Bone marrow smear:
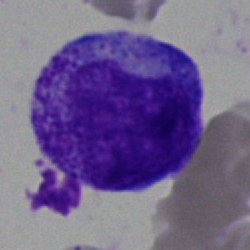

Specimen: bone marrow smear.
Classification: myelocyte.